May-Grünwald-Giemsa/Pappenheim stain; bone marrow smear — 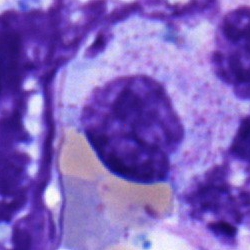
The cell is myelocyte.